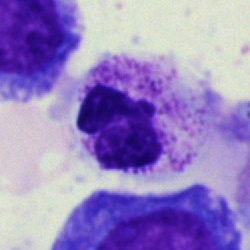

This is a segmented neutrophil.